Bone marrow smear:
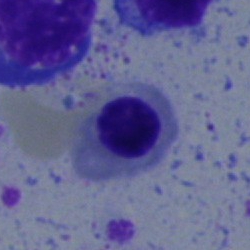Q: Identify the cell.
A: An erythroblast.